Bone marrow smear: 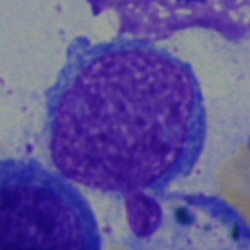Q: What is shown here?
A: Blast.